Cropped around one cell · bone marrow aspirate smear — 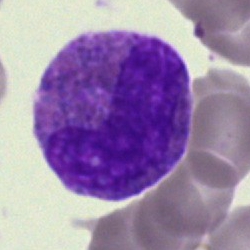 The cell shown is an eosinophilic granulocyte.